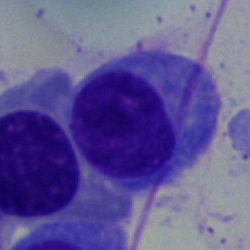Plasmacyte.